Bone marrow aspirate smear; image size 250×250 — 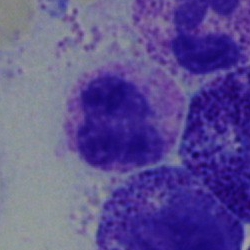
Impression — segmented neutrophil.